Bone marrow smear
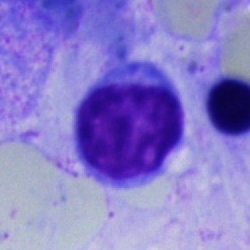
Impression — lymphocyte.